Brightfield, 40× oil-immersion objective · bone marrow aspirate smear — 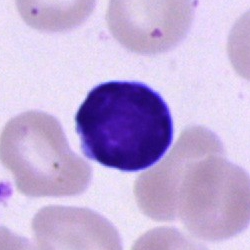

Showing a lymphocyte.